Cell of interest centered in the field · bone marrow smear:
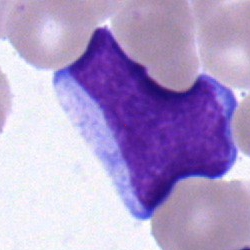
A blast.